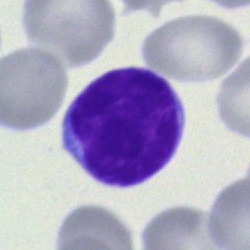

Q: What type of cell is this?
A: It is a lymphocyte.